Bone marrow aspirate smear
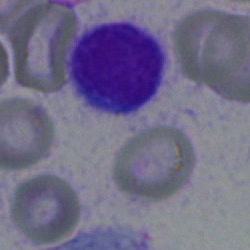Cell: lymphocyte.